Bone marrow smear — 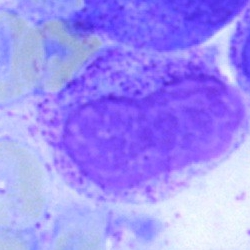
Cell type: unidentifiable cell.